Bone marrow aspirate smear — 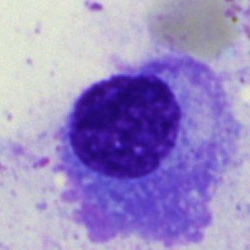 Plasma cell.